May-Grünwald-Giemsa stain; bone marrow smear — 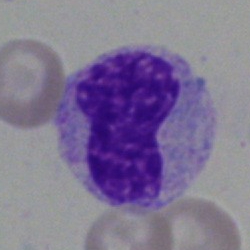
The morphological class is band neutrophil.